Bone marrow smear — 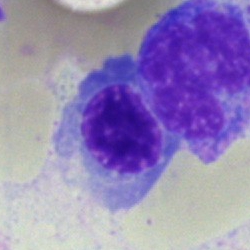 Morphology consistent with a nucleated red blood cell.